Bone marrow aspirate smear — 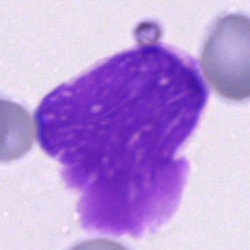The cell shown is an artifact.